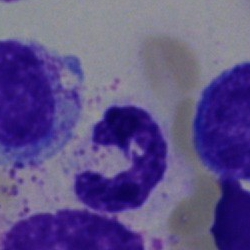

{"cell_type": "neutrophil (segmented)", "lineage": "myeloid"}